Bone marrow aspirate smear.
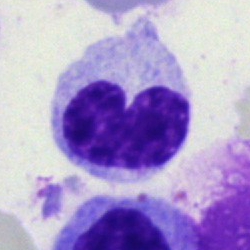 Q: What cell is this?
A: A band-form neutrophil.